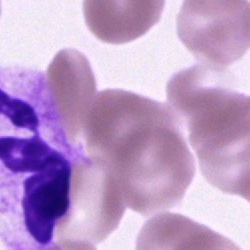

Q: Identify the cell.
A: This is a neutrophil (segmented).